Bone marrow smear:
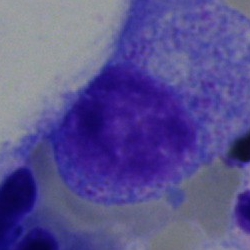Cell at the center identified as a progranulocyte.